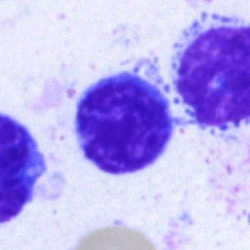
Morphological class — lymphocyte.